Peripheral blood smear.
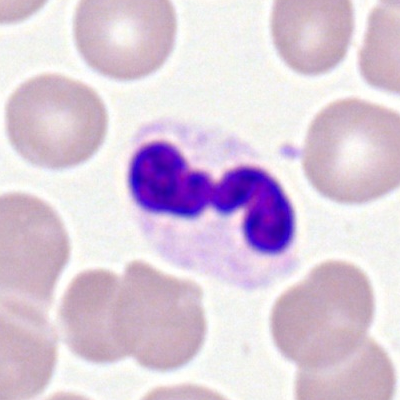
Q: What is the morphological classification of this cell?
A: Neutrophil (segmented).